Bone marrow aspirate smear — 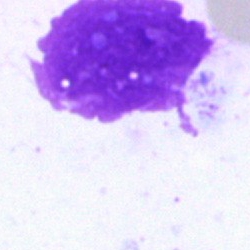 The cell type is artefact.